Image size 250×250 · bone marrow aspirate smear
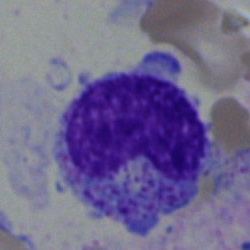

Specimen: bone marrow smear.
Cell: metamyelocyte.